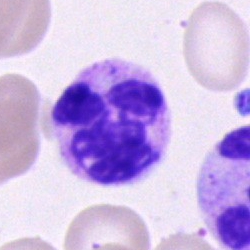 A segmented neutrophil on a bone marrow smear.